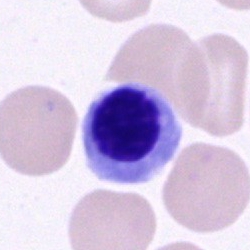

Impression → nucleated red blood cell.